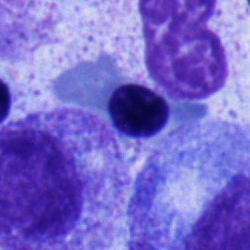
Impression → erythroblast.